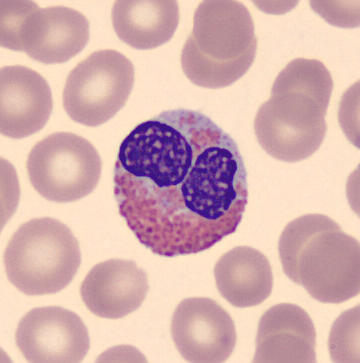
Impression — eosinophil.
Image: 360×363 px; peripheral blood film.